Bone marrow aspirate smear. Cropped around one cell. Brightfield microscopy, 40× oil immersion:
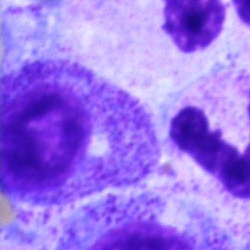
The cell shown is a myelocyte.